MGG-stained. Bone marrow smear
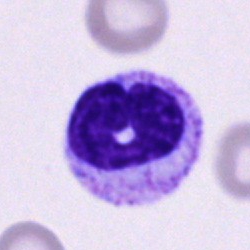

Morphology → neutrophil (segmented).